250×250 · bone marrow smear:
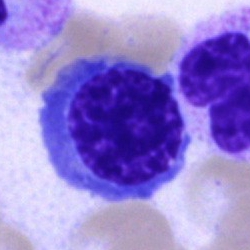This is an erythroblast.